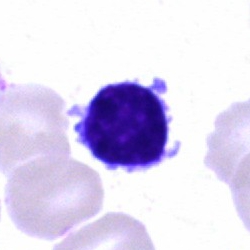 Classification — lymphocyte.